Brightfield microscopy, 40× oil immersion; bone marrow smear.
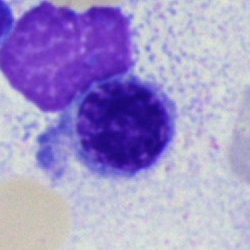
Morphology consistent with an erythroblast.